Bone marrow smear.
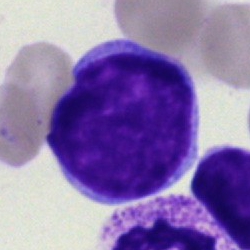
{"cell_type": "lymphocyte", "lineage": "lymphoid"}